400×400 px; peripheral blood film
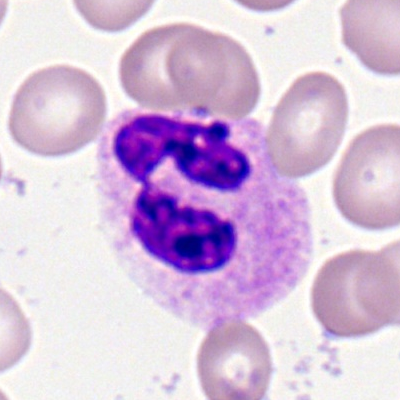

Specimen: peripheral blood smear.
Cell: segmented neutrophil.